Bone marrow smear: 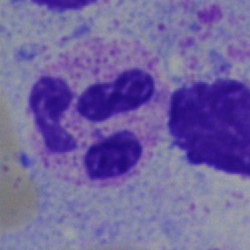
Morphology consistent with a neutrophil (segmented).